Pappenheim-stained; cropped around one cell; bone marrow aspirate smear
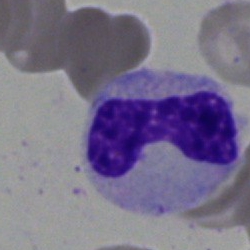
The cell type is neutrophil (band).